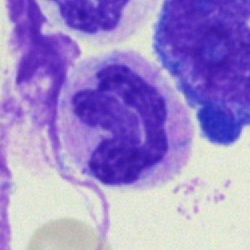
Cell at the center identified as a polymorphonuclear neutrophil.